Image size 250×250. 40× objective, oil immersion. Bone marrow smear.
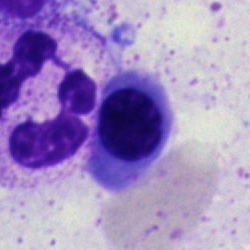Impression — normoblast.